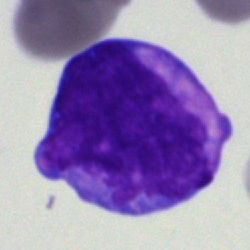

The cell is blast.